Bone marrow smear:
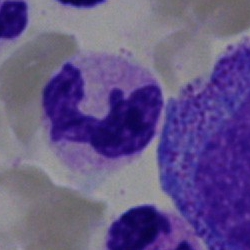Morphology → segmented neutrophil.